Bone marrow smear; 40× oil immersion.
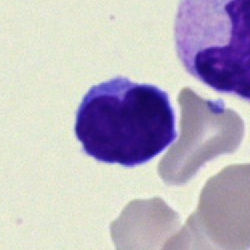
Specimen: bone marrow aspirate smear.
Classification: lymphocyte.
Lineage: lymphoid.